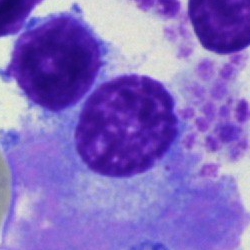 A plasma cell on a bone marrow smear.